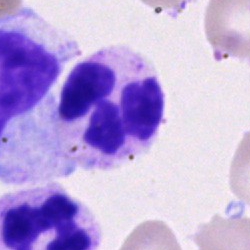

Cell at the center identified as a neutrophil (segmented).